Bone marrow smear; image size 250×250 — 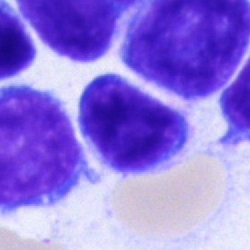Showing a lymphocyte.